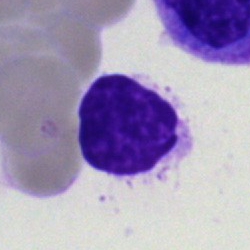

Specimen: bone marrow smear.
Cell: artifact.